Bone marrow aspirate smear: 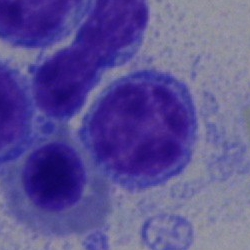This is a lymphocyte.